May-Grünwald-Giemsa stain; bone marrow aspirate smear — 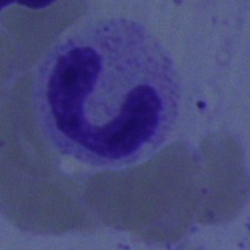 Q: What type of cell is this?
A: Stab cell.